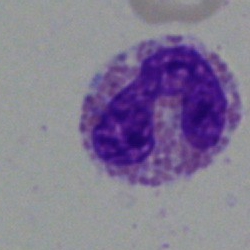 Cell — eosinophil.